250×250 px. Single-cell crop. Bone marrow smear.
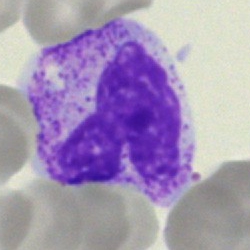Cell type: neutrophil (segmented).